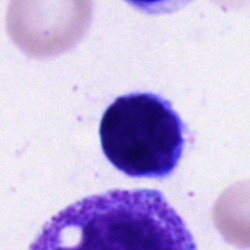Specimen: bone marrow smear.
Classification: lymphocyte.